Bone marrow smear; May-Grünwald-Giemsa/Pappenheim stain: 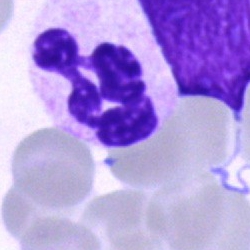 Q: Which cell type is shown here?
A: Polymorphonuclear neutrophil.